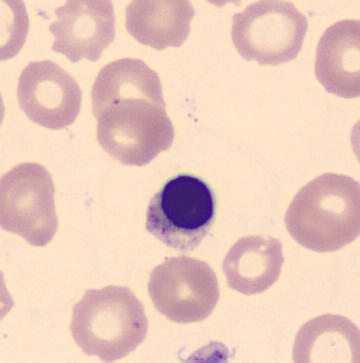Q: Which cell type is shown here?
A: It is a nucleated red cell.